Bone marrow smear.
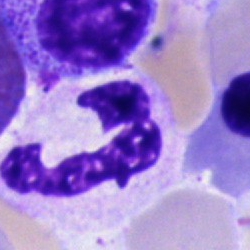Specimen: bone marrow aspirate smear.
Cell: polymorphonuclear neutrophil.